Peripheral blood film; 400 by 400 pixels — 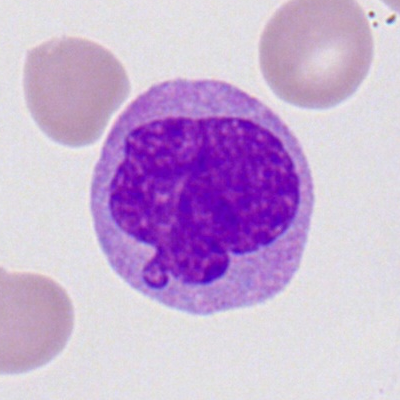 Q: Which cell type is shown here?
A: It is a monocyte.